Bone marrow smear. Cropped around one cell:
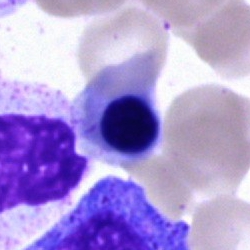Cell at the center identified as an erythroblast.